Bone marrow smear · field centered on one cell · May-Grünwald-Giemsa stain:
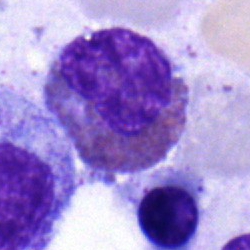 Cell type — eosinophilic granulocyte.